Bone marrow aspirate smear; image size 250×250; brightfield, 40× oil-immersion objective.
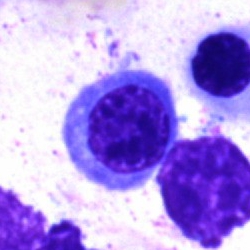
Specimen: bone marrow aspirate smear.
Morphological class: erythroblast.